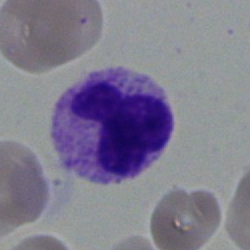 Cell type: neutrophil (segmented).